Bone marrow smear
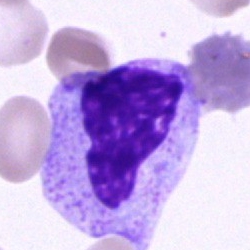
Morphology → unidentifiable cell.